Bone marrow smear — 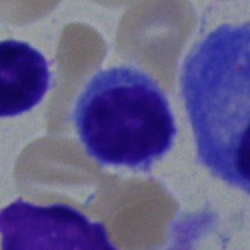

Showing a lymphocyte.